Bone marrow smear — 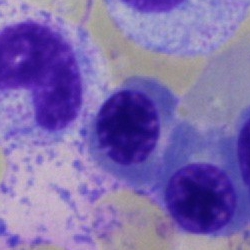

Morphological class = nucleated red blood cell.